Bone marrow smear — 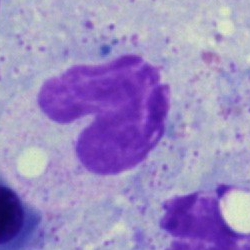

{"cell_type": "artefact"}